Bone marrow smear; 40× oil immersion: 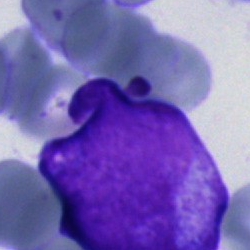
Cell type — blast.